Bone marrow aspirate smear · image size 250×250
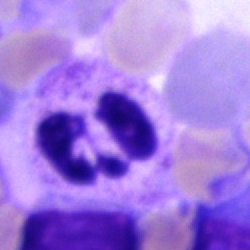

Classification: polymorphonuclear neutrophil.